Bone marrow smear.
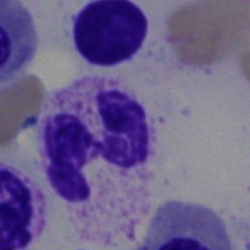 Q: What type of cell is this?
A: Polymorphonuclear neutrophil.